Peripheral blood film. 100× oil immersion
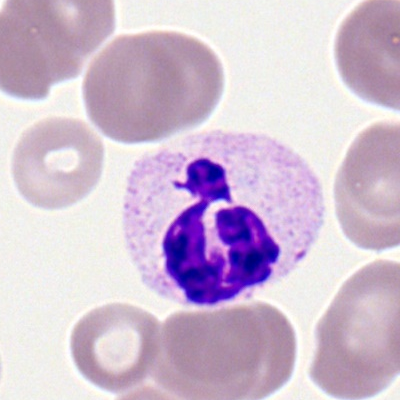
The morphological class is neutrophil (segmented).